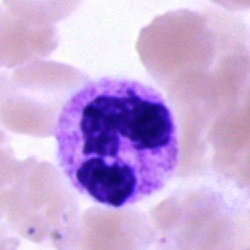The cell type is polymorphonuclear neutrophil.